Bone marrow smear. 250×250.
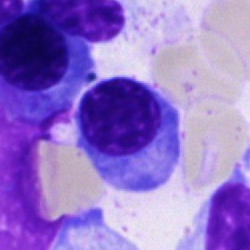 Q: What is shown here?
A: A nucleated red blood cell.